Bone marrow aspirate smear
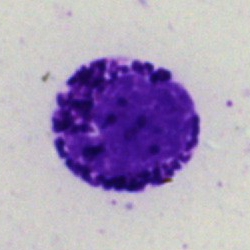

Specimen: bone marrow aspirate smear.
Cell: basophil.